Bone marrow smear. 250×250. Pappenheim-stained.
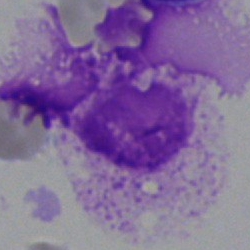

Morphology consistent with an artefact.